Bone marrow smear · 40× objective, oil immersion: 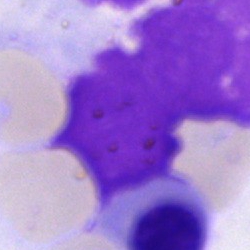The cell shown is an artifact.